Bone marrow smear; brightfield, 40× oil-immersion objective:
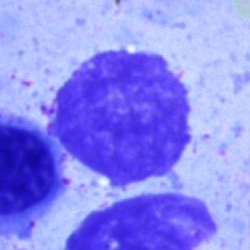Q: What is shown here?
A: An artefact.